Bone marrow aspirate smear:
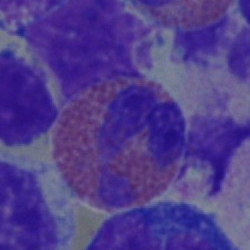

This is an eosinophil.